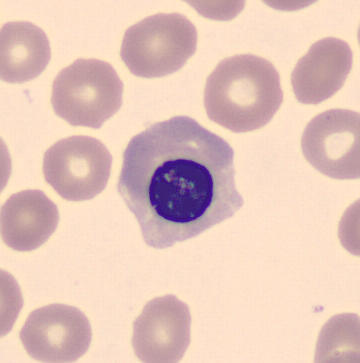
Peripheral blood smear. {"cell_type": "erythroblast"}